Bone marrow smear · brightfield microscopy, 40× oil immersion:
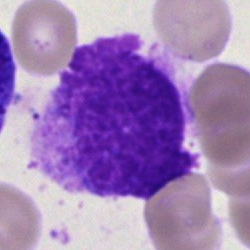

Morphology consistent with an artefact.